Bone marrow aspirate smear. Brightfield, 40× oil-immersion objective:
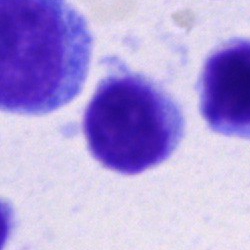
Q: What is shown here?
A: This is a lymphocyte.